Bone marrow smear:
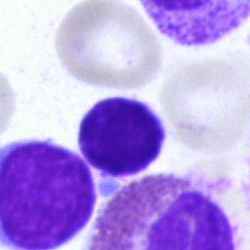
A lymphocyte.